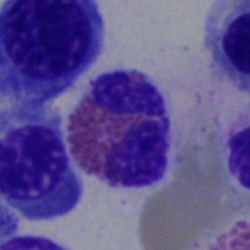

Impression — eosinophil.